Bone marrow aspirate smear.
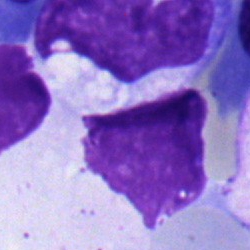

Showing a band-form neutrophil.